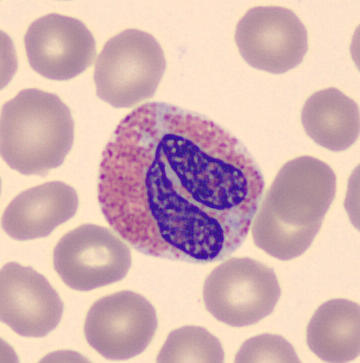
Classification — eosinophilic granulocyte. Peripheral blood film.